Brightfield, 40× oil-immersion objective. Image size 250×250. Bone marrow smear: 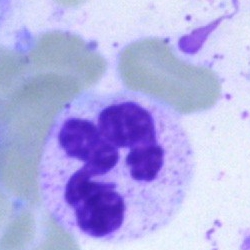Classification — segmented neutrophil.